Bone marrow smear — 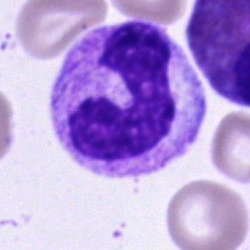Band neutrophil.